Bone marrow smear — 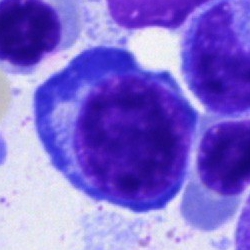

Cell = nucleated red blood cell.